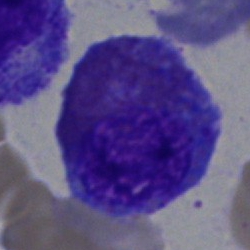

Q: What is shown here?
A: An eosinophil.